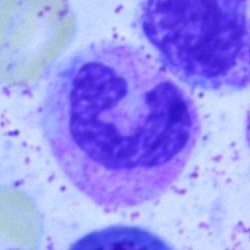 Single-cell crop from a bone marrow smear: neutrophil (segmented).